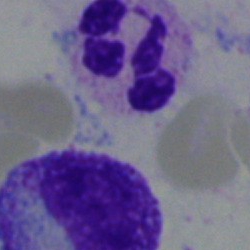

The cell shown is a neutrophil (segmented).